Bone marrow aspirate smear
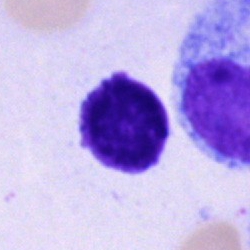 {"cell_type": "lymphocyte"}